Bone marrow smear; single-cell crop: 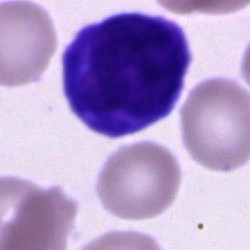

Unidentifiable cell.